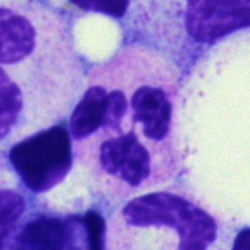A segmented neutrophil on a bone marrow smear.